Bone marrow aspirate smear; cell of interest centered in the field; 40× objective, oil immersion — 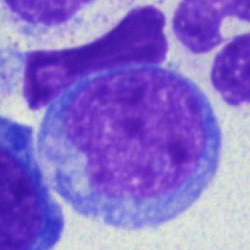Q: What is the morphological classification of this cell?
A: Blast.